Cell of interest centered in the field. Bone marrow smear — 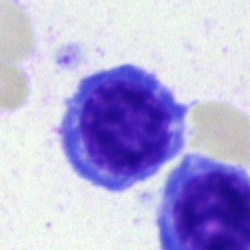Q: What type of cell is this?
A: It is a nucleated red cell.